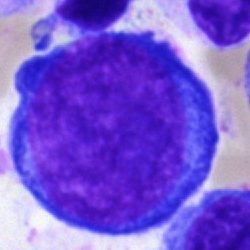
Q: What cell is this?
A: This is a proerythroblast.